Cropped around one cell; bone marrow aspirate smear
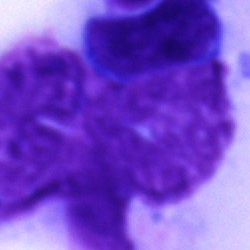
Specimen: bone marrow aspirate smear.
Morphological class: artefact.